250×250 px; bone marrow aspirate smear: 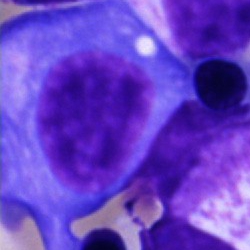 Q: Which cell type is shown here?
A: It is a plasmacyte.